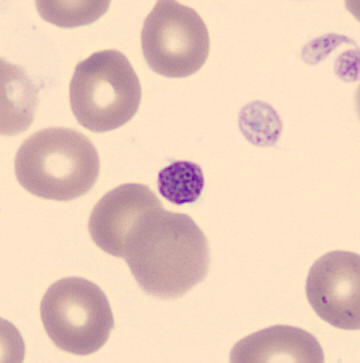 A platelet (thrombocyte) on a peripheral blood smear.